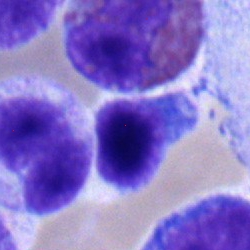

Showing a normoblast.